Bone marrow smear:
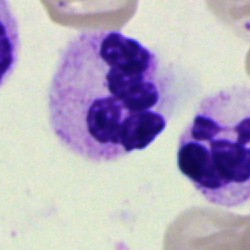 Impression — neutrophil (segmented).